Bone marrow aspirate smear: 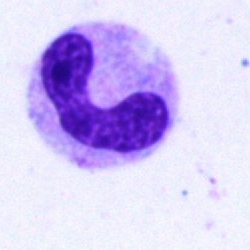

Cell — band neutrophil.